Bone marrow smear · image size 250×250.
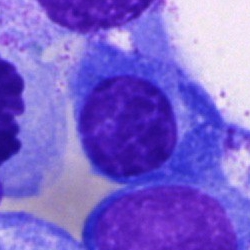

Q: Identify the cell.
A: This is a plasmacyte.